May-Grünwald-Giemsa/Pappenheim stain · bone marrow smear.
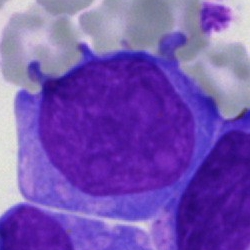 Cell type — blast.